Pappenheim-stained; cell of interest centered in the field; bone marrow smear: 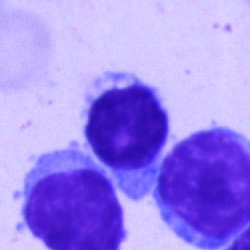 Cell: lymphocyte.